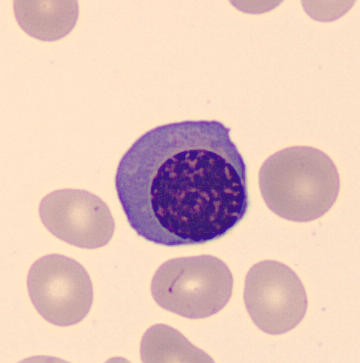
Q: What cell is this?
A: This is an erythroblast.